Bone marrow aspirate smear. 40× oil immersion
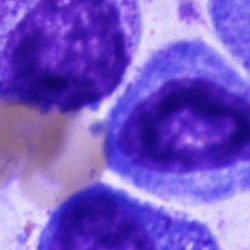
The morphological class is unidentifiable cell.